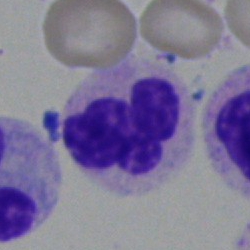
Classification = segmented neutrophil.